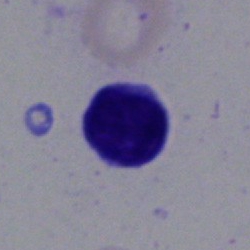 Cell — lymphocyte.